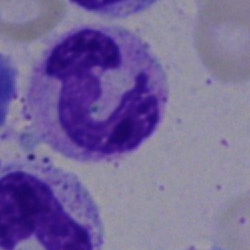 Showing a neutrophil (segmented).